Bone marrow aspirate smear. 250×250:
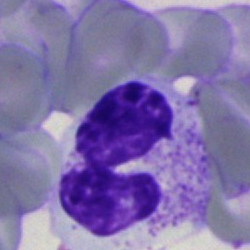Morphology — neutrophil (segmented).